40× objective, oil immersion. Bone marrow smear — 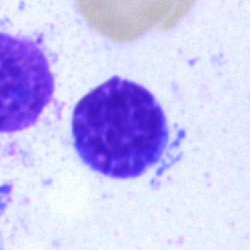 {"cell_type": "lymphocyte", "lineage": "lymphoid"}